May-Grünwald-Giemsa/Pappenheim stain. Brightfield microscopy, 40× oil immersion. Bone marrow aspirate smear:
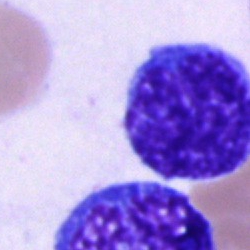

Morphological class = blast cell.